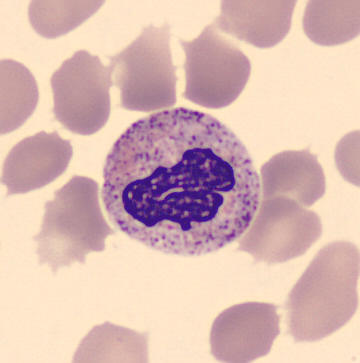
Cell at the center identified as a segmented neutrophil.

360×363 · field centered on one cell · peripheral blood film.